Bone marrow smear
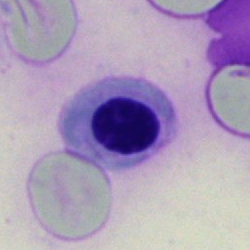 Morphology consistent with a normoblast.